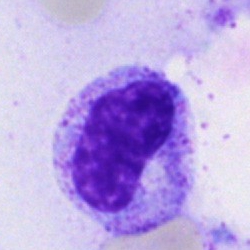
Specimen: bone marrow aspirate smear.
Cell type: metamyelocyte.
Lineage: myeloid.